Bone marrow aspirate smear. Field centered on one cell. Image size 250×250
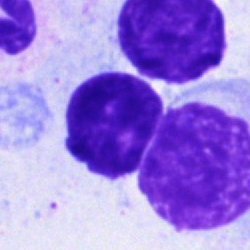 This is an artifact.